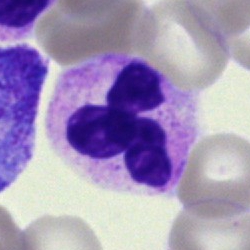

Morphology — segmented neutrophil.